MGG-stained · bone marrow smear:
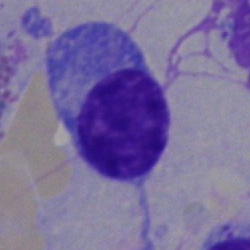A plasmacyte.